Bone marrow aspirate smear · cropped around one cell.
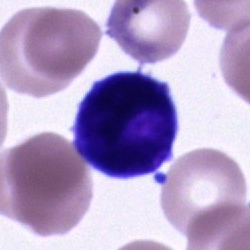 This is an unidentifiable cell.